Bone marrow smear; cropped around one cell.
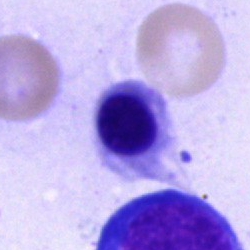

Cell type = nucleated red cell.